Bone marrow smear:
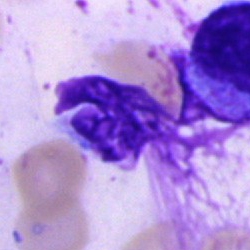

The cell shown is an artifact.